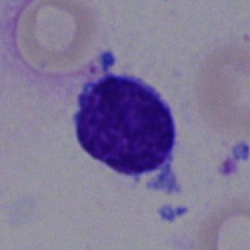 Impression → lymphocyte.